Bone marrow smear — 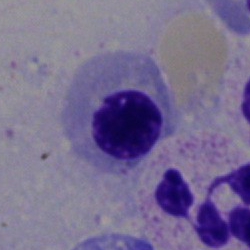
Q: Which cell type is shown here?
A: It is a nucleated red cell.